Bone marrow aspirate smear — 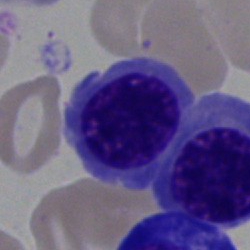 Classification — erythroblast.